Bone marrow aspirate smear:
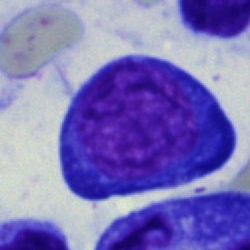
Cell: normoblast.